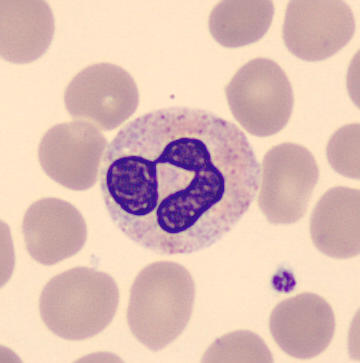 The cell shown is a segmented neutrophil.
Image: Peripheral blood film. CellaVision DM96.